Cropped around one cell; May-Grünwald-Giemsa/Pappenheim stain; bone marrow aspirate smear — 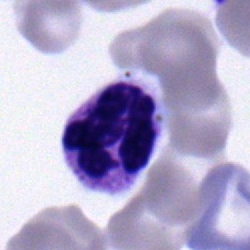Cell at the center identified as a neutrophil (segmented).